Bone marrow smear. MGG-stained. 250×250 — 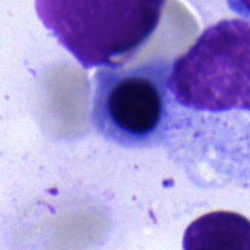
An erythroblast.